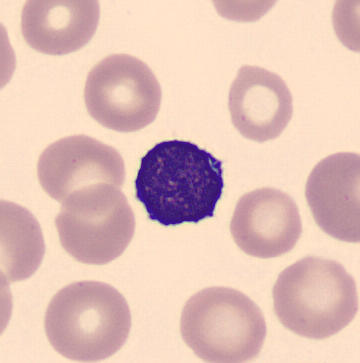
Acquisition: Peripheral blood film. Automated cell imaging (CellaVision DM96). Morphology consistent with a lymphocyte.